Bone marrow smear — 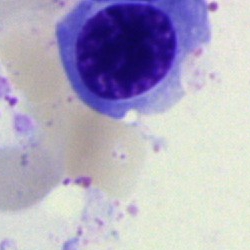 {"cell_type": "normoblast", "lineage": "erythroid"}